Bone marrow aspirate smear — 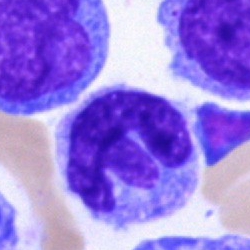

A monocyte.